Bone marrow smear:
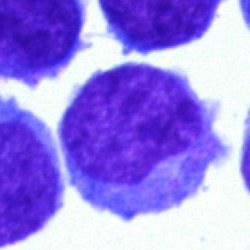

Showing a blast.